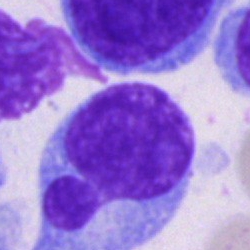

Morphology consistent with a plasmacyte.